Romanowsky-type stain; peripheral blood smear; cropped around one cell: 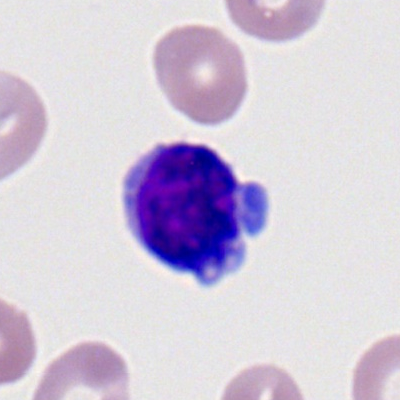 Q: Which cell type is shown here?
A: Lymphocyte.